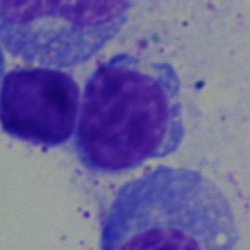
This is a lymphocyte.